Bone marrow smear; Pappenheim-stained
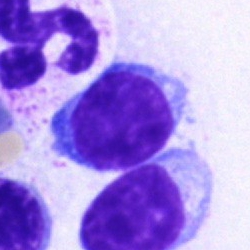

The cell is lymphocyte.